Bone marrow smear. Brightfield microscopy, 40× oil immersion
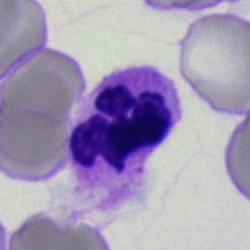 Impression → polymorphonuclear neutrophil.